Bone marrow smear · brightfield microscopy, 40× oil immersion — 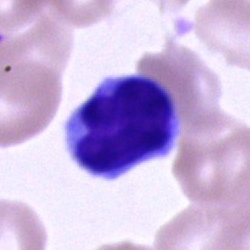

Showing a lymphocyte.